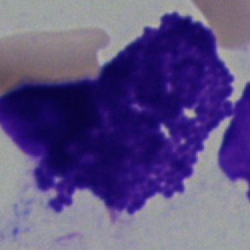

Cell at the center identified as a basophil.